Bone marrow smear
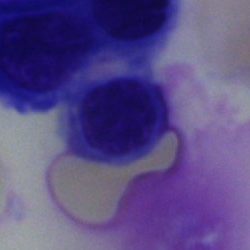

Showing a nucleated red cell.